Bone marrow smear.
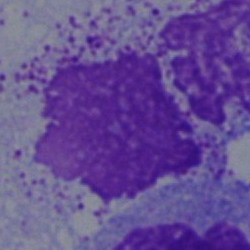Q: What is shown here?
A: An artifact.